Bone marrow smear — 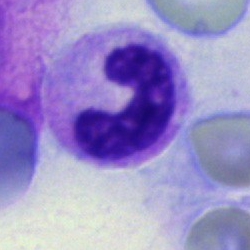

{"cell_type": "neutrophil (band)", "lineage": "myeloid"}